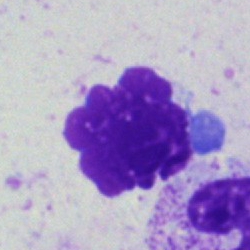Q: What is shown here?
A: This is an artifact.